40× oil immersion. Bone marrow aspirate smear.
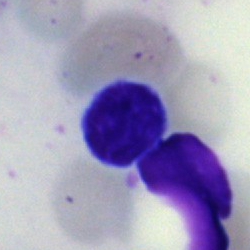Impression — lymphocyte.